40× objective, oil immersion. Bone marrow aspirate smear. Field centered on one cell — 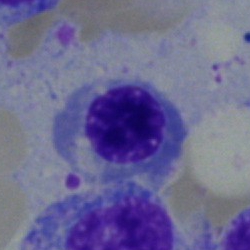Specimen: bone marrow smear.
Cell: erythroblast.
Lineage: erythroid.